Bone marrow aspirate smear
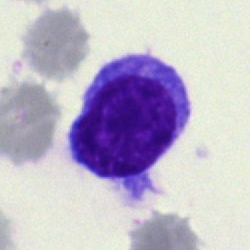 Specimen: bone marrow smear.
Cell: lymphocyte.
Lineage: lymphoid.